Bone marrow smear — 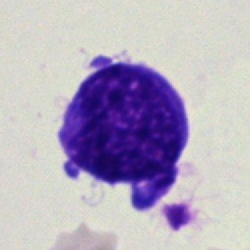

Cell at the center identified as a blast.